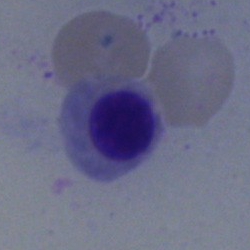 An erythroblast on a bone marrow smear.